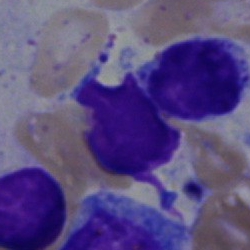
Q: What is shown here?
A: Lymphocyte.